Brightfield microscopy, 40× oil immersion · 250 by 250 pixels · bone marrow aspirate smear
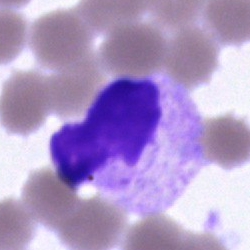Morphology consistent with an artifact.